Bone marrow smear:
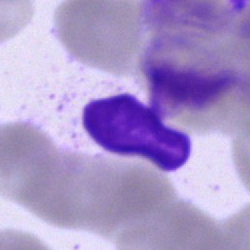

Classification — artefact.